Bone marrow aspirate smear · 40× oil immersion · image size 250×250.
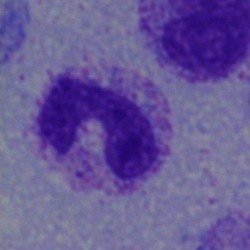 The cell shown is a neutrophil (band).